Bone marrow smear · May-Grünwald-Giemsa stain:
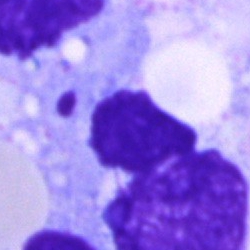

Cell: artifact.